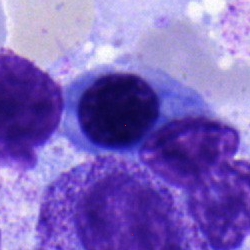{"cell_type": "nucleated red cell", "lineage": "erythroid"}